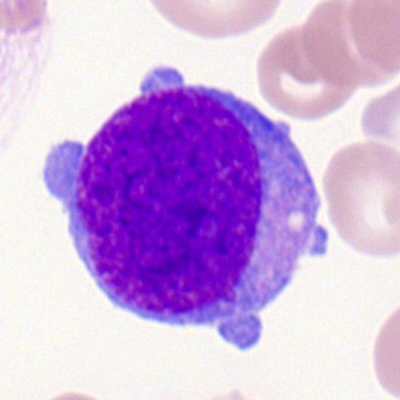 Cell type = myeloid blast.